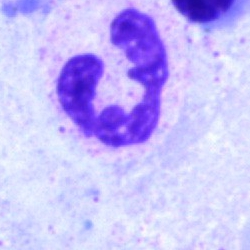
A polymorphonuclear neutrophil on a bone marrow smear.